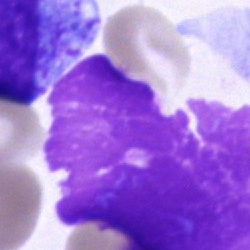
An artefact on a bone marrow smear.